Bone marrow smear — 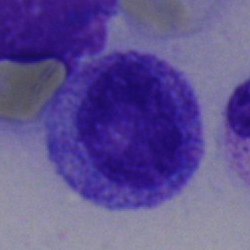
Classification — progranulocyte.